Bone marrow smear: 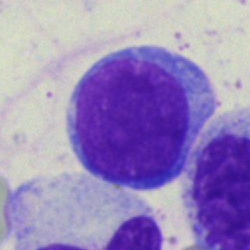

Q: Identify the cell.
A: A lymphocyte.